Bone marrow smear · May-Grünwald-Giemsa stain
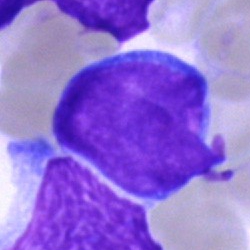This is a blast cell.